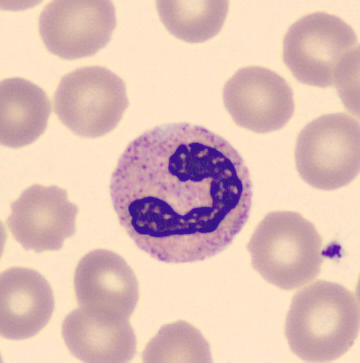 Q: Identify the cell.
A: Stab cell.